Brightfield microscopy, 40× oil immersion · bone marrow smear — 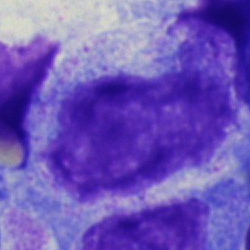
Cell: myelocyte.